Bone marrow smear: 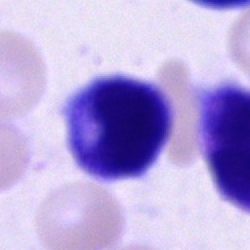

The cell type is unidentifiable cell.